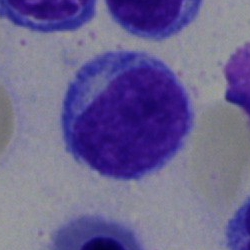Cell type = lymphocyte.